Bone marrow aspirate smear. Cropped around one cell
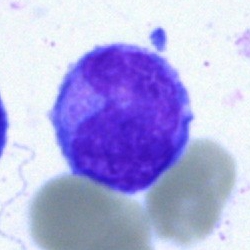 Q: Identify the cell.
A: This is a blast cell.